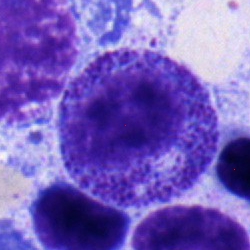
The morphological class is myelocyte.